Peripheral blood film:
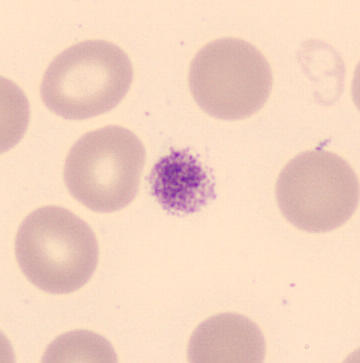 Morphological class: platelet (thrombocyte).